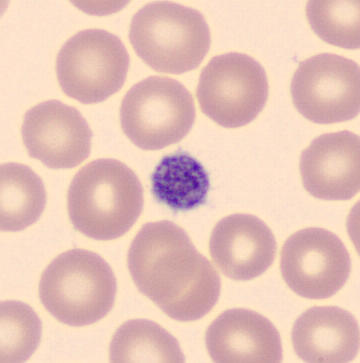Image: Peripheral blood smear.
{"cell_type": "platelet"}